Bone marrow aspirate smear:
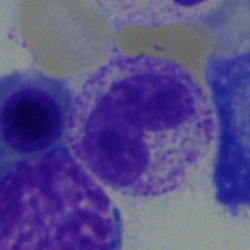
Q: Which cell type is shown here?
A: It is a neutrophil (band).